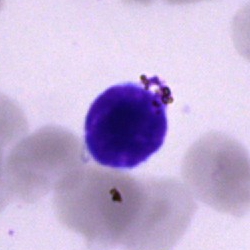{"cell_type": "lymphocyte"}